Bone marrow smear.
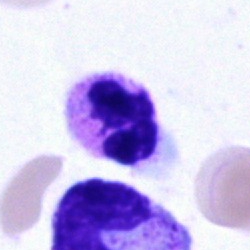 Classification — segmented neutrophil.